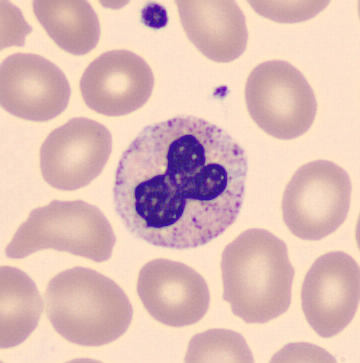 Specimen: peripheral blood film.
Classification: band-form neutrophil.
Lineage: myeloid.